Bone marrow smear — 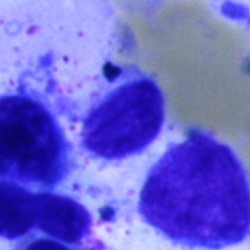

Q: What is shown here?
A: Artefact.